40× oil immersion · bone marrow smear · May-Grünwald-Giemsa/Pappenheim stain: 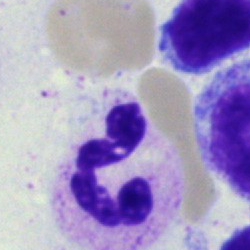

Neutrophil (segmented).